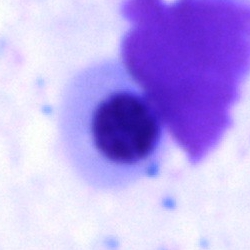

Bone marrow aspirate smear, cell at the center — erythroblast.